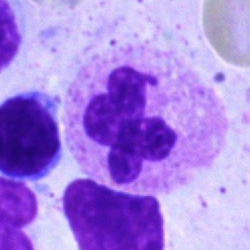{"cell_type": "polymorphonuclear neutrophil"}